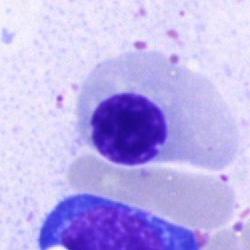The cell is normoblast.